Bone marrow smear · 250×250
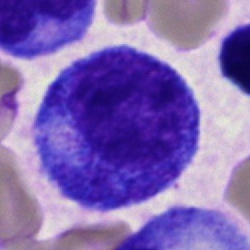
Specimen: bone marrow aspirate smear.
Cell: promyelocyte.
Lineage: myeloid.